Bone marrow smear — 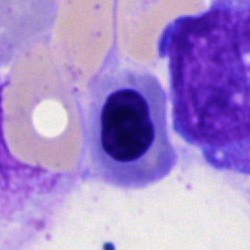
Cell = nucleated red blood cell.